Bone marrow smear. May-Grünwald-Giemsa/Pappenheim stain:
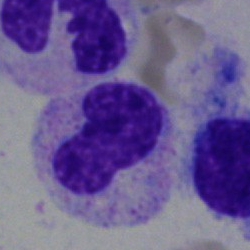Cell — band neutrophil.